Peripheral blood smear
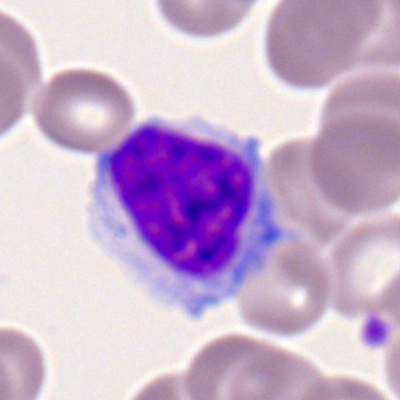 This is a lymphocyte.